250 by 250 pixels; bone marrow smear; cell of interest centered in the field
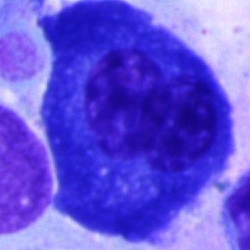 This is a plasmacyte.